Bone marrow aspirate smear
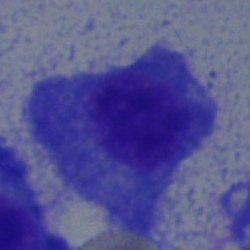
Classification: plasmacyte.